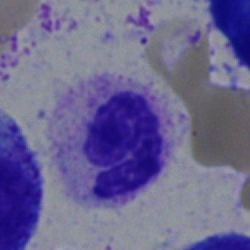

Morphology → segmented neutrophil.